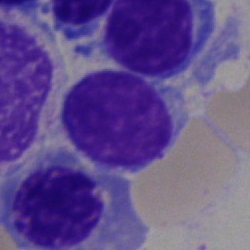Morphological class: lymphocyte.